Bone marrow smear
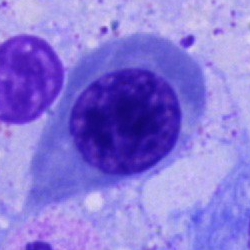
Classification: normoblast.